Bone marrow smear:
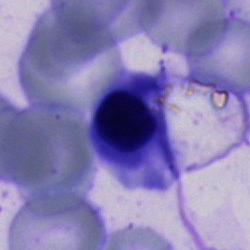 Q: Identify the cell.
A: A normoblast.